Brightfield microscopy, 40× oil immersion. May-Grünwald-Giemsa/Pappenheim stain. Bone marrow aspirate smear:
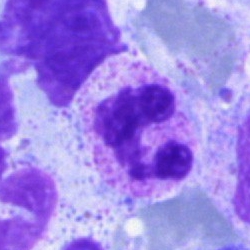

A segmented neutrophil.